Bone marrow aspirate smear — 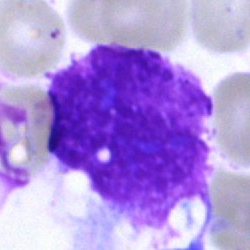

The cell shown is an artifact.